Peripheral blood smear: 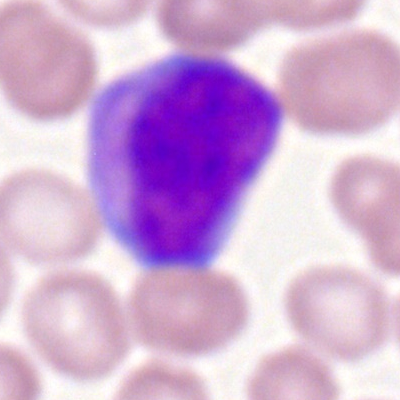

{"cell_type": "myeloblast", "lineage": "myeloid"}